Bone marrow smear. MGG-stained: 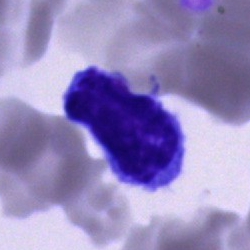

Showing a lymphocyte.